May-Grünwald-Giemsa stain · bone marrow smear · 40× objective, oil immersion.
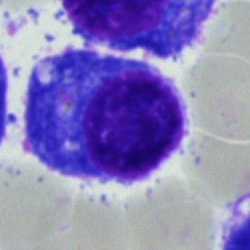 The cell is plasmacyte.